Single-cell crop; bone marrow smear; MGG-stained: 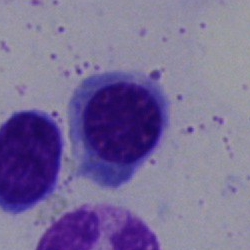
Nucleated red cell.